Bone marrow smear: 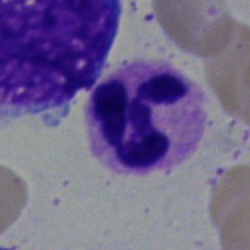 Cell at the center identified as a polymorphonuclear neutrophil.